250 by 250 pixels · bone marrow smear
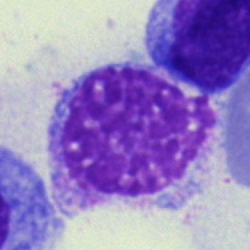 Morphology consistent with an artifact.